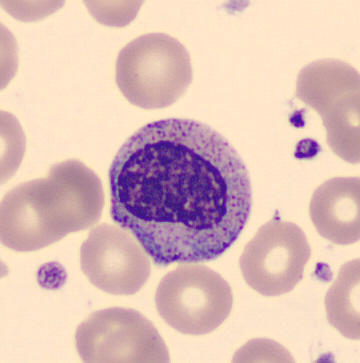
Specimen: peripheral blood film.
Cell: myelocyte.